Pappenheim-stained. Bone marrow aspirate smear. 40× oil immersion: 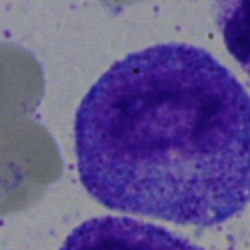Promyelocyte.